Bone marrow smear: 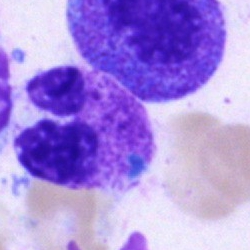
{"cell_type": "polymorphonuclear neutrophil"}